Image size 250×250. Pappenheim-stained. Bone marrow smear:
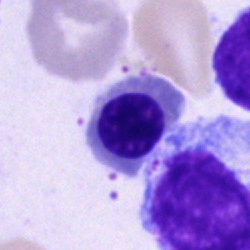 Specimen: bone marrow smear.
Morphological class: nucleated red blood cell.
Lineage: erythroid.